Bone marrow aspirate smear
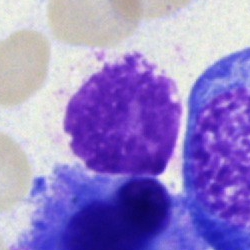
Specimen: bone marrow aspirate smear.
Classification: artefact.